Bone marrow aspirate smear — 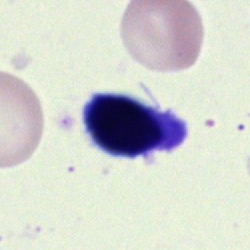

The morphological class is nucleated red blood cell.